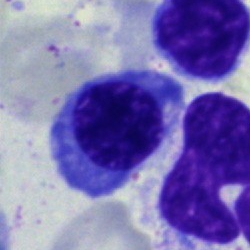 Single-cell crop from a bone marrow smear: nucleated red blood cell.